Bone marrow aspirate smear — 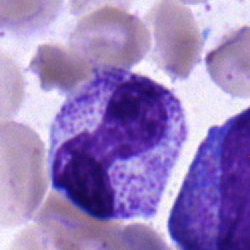This is a neutrophil (band).